Bone marrow aspirate smear.
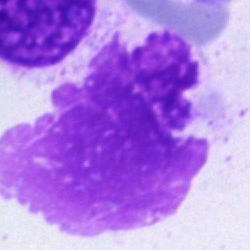
Classification = artifact.